Bone marrow aspirate smear
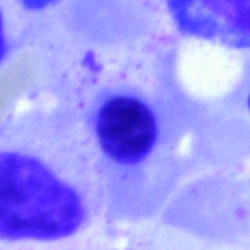
Erythroblast.